Bone marrow smear: 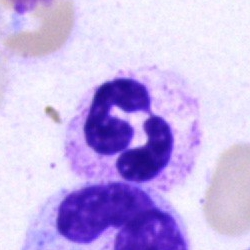
Q: Identify the cell.
A: It is a segmented neutrophil.